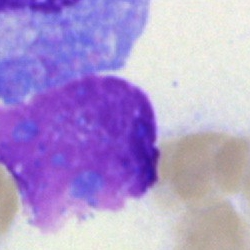

An artefact on a bone marrow smear.